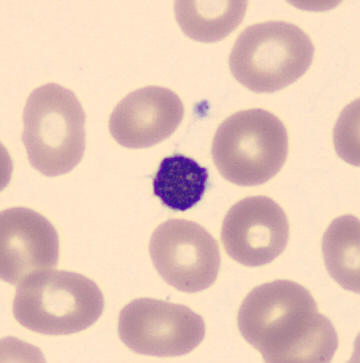

Impression — thrombocyte.